Bone marrow smear; 250×250 px:
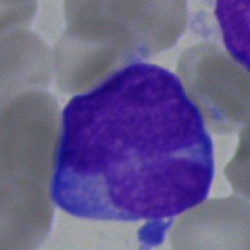

This is a blast.